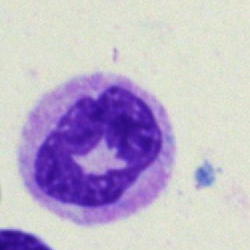

Morphology consistent with a neutrophil (segmented).